250×250. Bone marrow smear
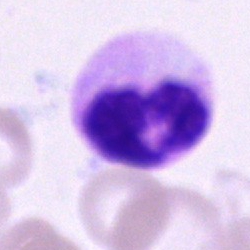

This is a segmented neutrophil.